Cropped around one cell · bone marrow aspirate smear — 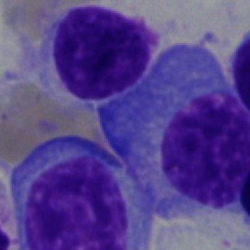

{"cell_type": "plasmacyte"}